Bone marrow smear — 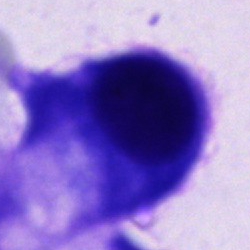 An other cell type.